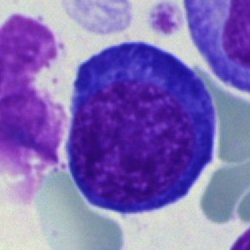
Classification = normoblast.